Image size 250×250; bone marrow aspirate smear: 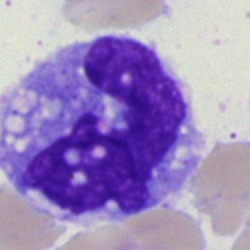 Q: What is shown here?
A: It is a monocyte.